Single-cell crop · bone marrow smear
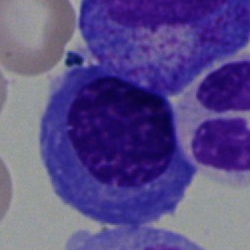

Q: Which cell type is shown here?
A: It is a nucleated red cell.